Bone marrow smear. 250 by 250 pixels — 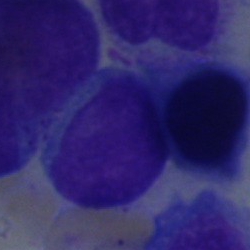Specimen: bone marrow smear.
Cell: blast.